Bone marrow smear. Brightfield microscopy, 40× oil immersion: 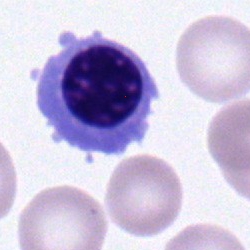

Erythroblast.